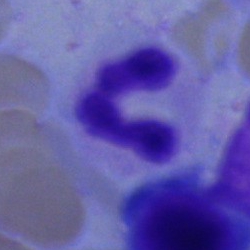 {"cell_type": "polymorphonuclear neutrophil", "lineage": "myeloid"}